Bone marrow aspirate smear; cell of interest centered in the field.
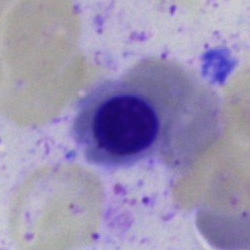
The cell shown is a normoblast.